Bone marrow aspirate smear
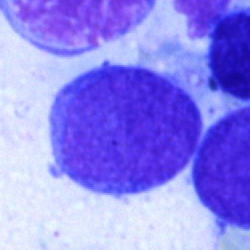Morphology → blast.